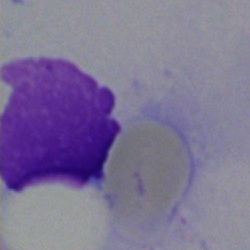
Q: What is shown here?
A: This is an artifact.